40× objective, oil immersion. Bone marrow smear. May-Grünwald-Giemsa stain: 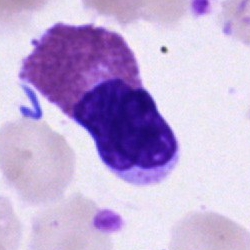This is an eosinophilic granulocyte.